Bone marrow smear.
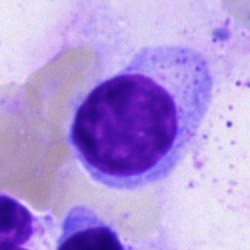 Lymphocyte.